Bone marrow aspirate smear:
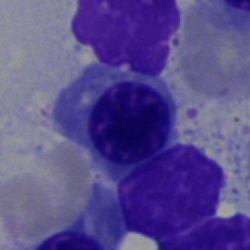

Cell type — nucleated red blood cell.